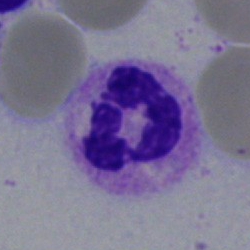

Cell — neutrophil (segmented).